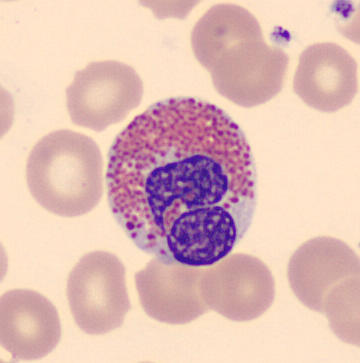 Classification — eosinophil.